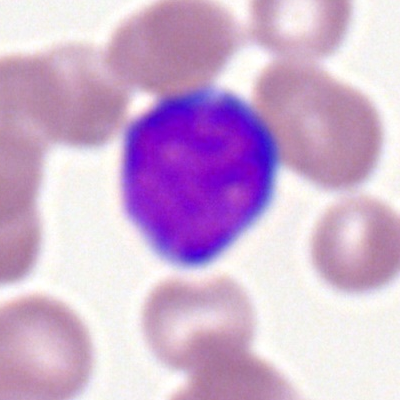
Single-cell crop from a peripheral blood smear: myeloid blast.